Bone marrow smear · cell of interest centered in the field
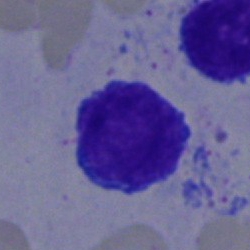

This is a lymphocyte.